250 by 250 pixels; bone marrow smear:
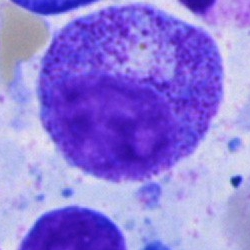
Morphology consistent with a progranulocyte.